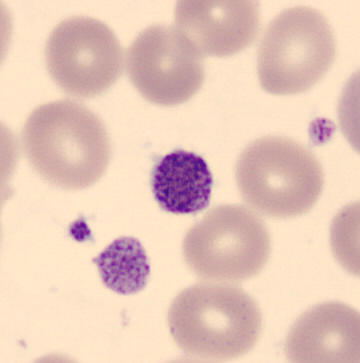

Q: What is shown here?
A: This is a thrombocyte.